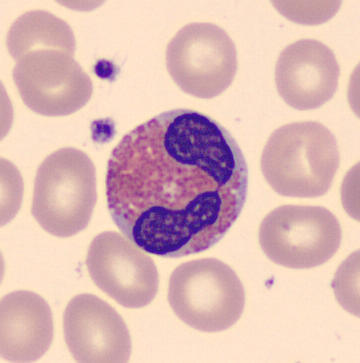

Acquisition: Peripheral blood smear; 360×363 px.
Identified as an eosinophilic granulocyte.